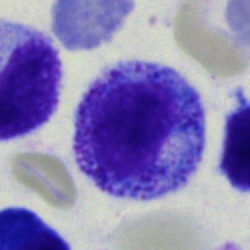
Cell: promyelocyte.